Bone marrow smear
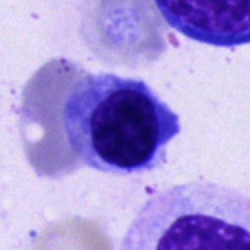 Q: Identify the cell.
A: Nucleated red cell.